Bone marrow aspirate smear — 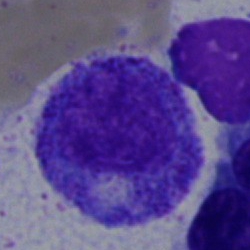Cell = promyelocyte.